Bone marrow aspirate smear.
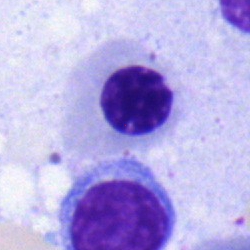
Showing a nucleated red blood cell.